Bone marrow smear; brightfield microscopy, 40× oil immersion — 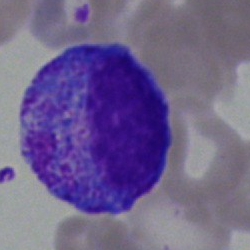 Q: What cell is this?
A: This is a progranulocyte.